Bone marrow aspirate smear — 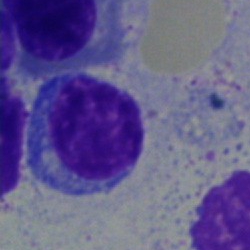

The classification is lymphocyte.